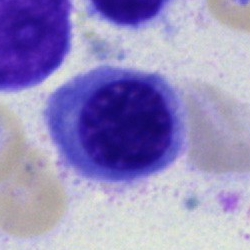

Morphological class — erythroblast.